Bone marrow aspirate smear · 250 by 250 pixels.
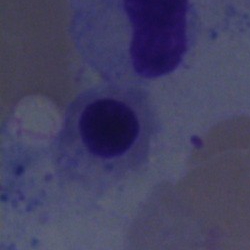The cell is normoblast.